Peripheral blood film.
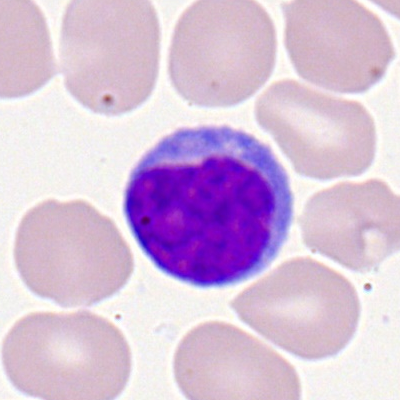 The classification is typical lymphocyte.